Bone marrow aspirate smear · image size 250×250 · brightfield, 40× oil-immersion objective — 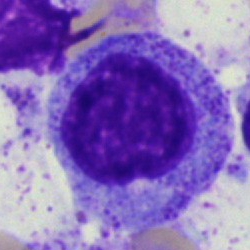 The classification is promyelocyte.